Bone marrow aspirate smear
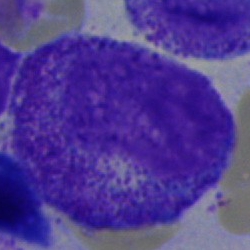 Specimen: bone marrow aspirate smear.
Cell type: promyelocyte.
Lineage: myeloid.